Bone marrow smear. Brightfield, 40× oil-immersion objective — 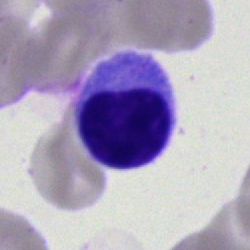 Specimen: bone marrow smear.
Classification: lymphocyte.
Lineage: lymphoid.